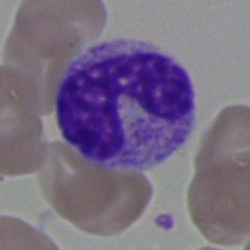Morphological class — polymorphonuclear neutrophil.